Bone marrow smear — 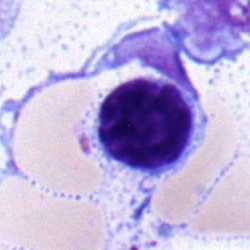 Cell type — lymphocyte.